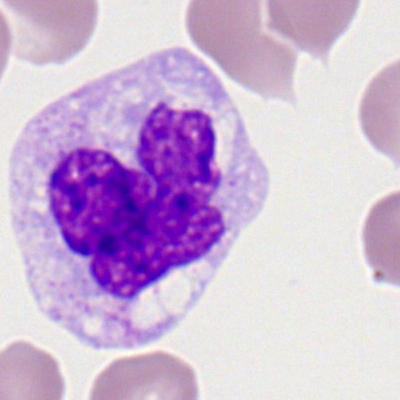

The cell shown is a monocyte.